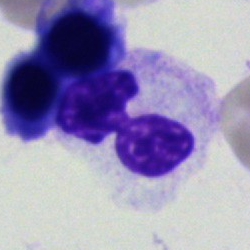
This is a polymorphonuclear neutrophil.